Peripheral blood smear: 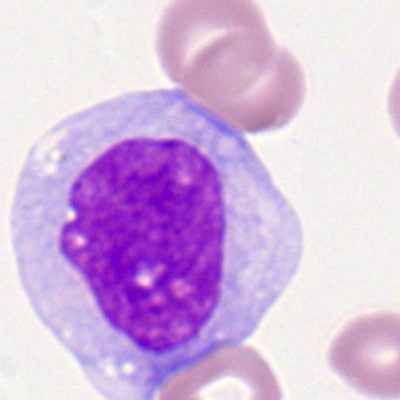 Specimen: peripheral blood film.
Cell type: monocyte.